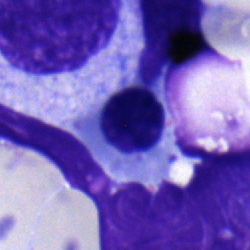Morphological class — nucleated red cell.